Bone marrow aspirate smear.
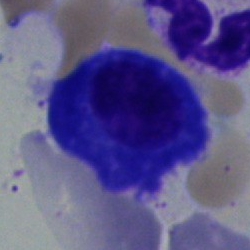This is a plasma cell.